MGG stain. Peripheral blood film — 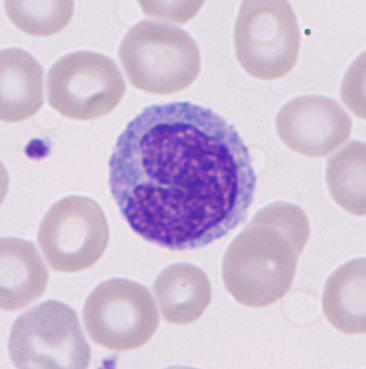
Morphology → monocyte.